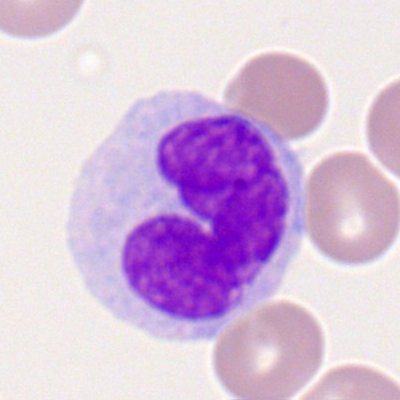
{"cell_type": "monocyte", "lineage": "myeloid"}